Bone marrow aspirate smear — 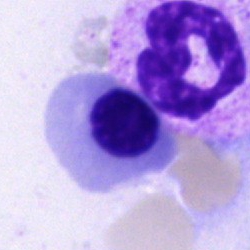

Classification — nucleated red cell.